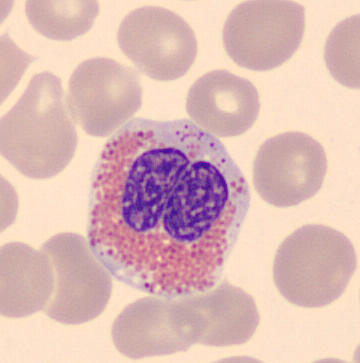Q: Identify the cell.
A: Eosinophil.
Image: Peripheral blood smear.